Bone marrow aspirate smear.
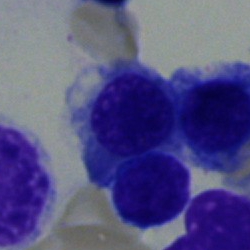
The cell is nucleated red cell.